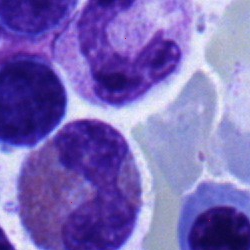Morphology → neutrophil (band).